Bone marrow smear: 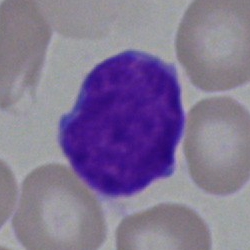
Morphological class — blast.